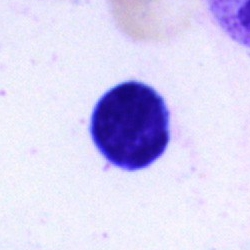 A lymphocyte on a bone marrow smear.